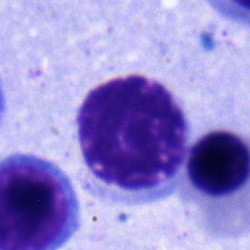
Bone marrow aspirate smear, cell at the center — lymphocyte.